Bone marrow smear
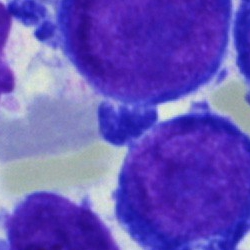A pronormoblast.